Field centered on one cell; bone marrow smear: 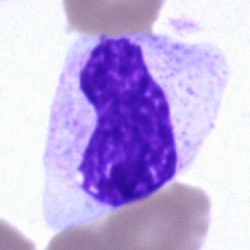

Classification — artifact.